Bone marrow aspirate smear
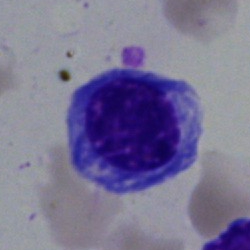
Q: What is shown here?
A: It is a normoblast.